Bone marrow aspirate smear — 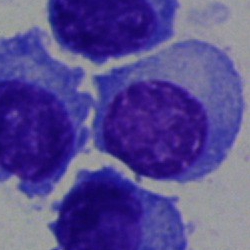 Cell type = plasma cell.